Field centered on one cell; bone marrow smear; 250 by 250 pixels — 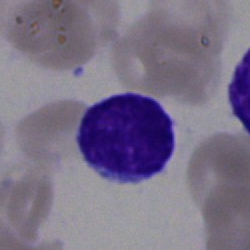

Lymphocyte.